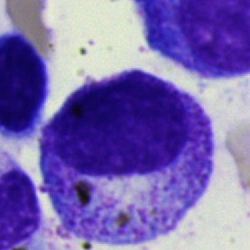

Q: Identify the cell.
A: Promyelocyte.